Bone marrow aspirate smear — 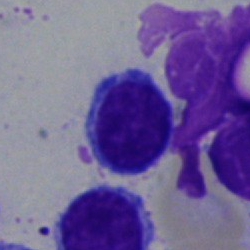
Morphological class: lymphocyte.